Bone marrow aspirate smear · field centered on one cell:
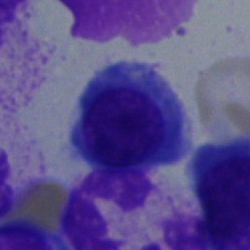 Q: What is shown here?
A: It is a normoblast.